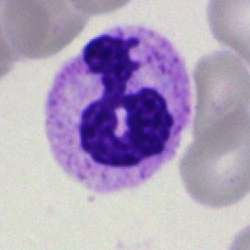

Cell type: segmented neutrophil.